Bone marrow aspirate smear
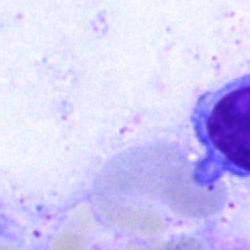
This is an artefact.